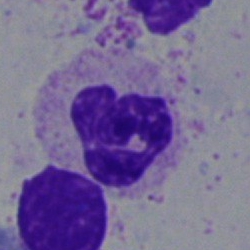 A segmented neutrophil on a bone marrow smear.